Single-cell crop; bone marrow aspirate smear — 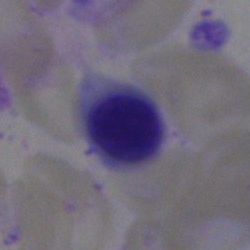 Nucleated red blood cell.